May-Grünwald-Giemsa stain · cell of interest centered in the field · bone marrow aspirate smear — 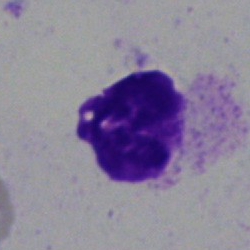Specimen: bone marrow aspirate smear.
Classification: artifact.